Bone marrow smear · 250×250 px · brightfield, 40× oil-immersion objective
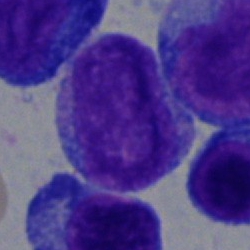

Cell: blast.